Brightfield, 40× oil-immersion objective; bone marrow aspirate smear; single-cell crop
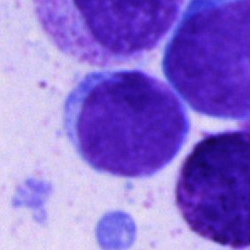A blast.